Bone marrow smear · brightfield microscopy, 40× oil immersion · MGG-stained — 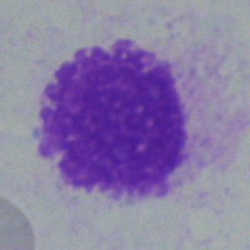
Artifact.